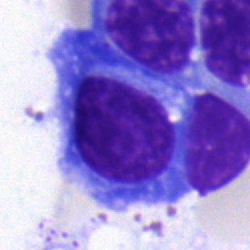
Morphology consistent with a plasma cell.